Bone marrow aspirate smear:
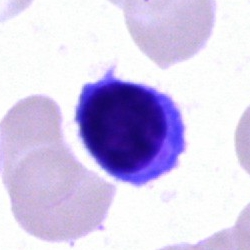Showing a lymphocyte.